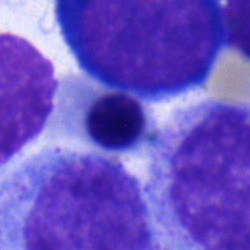Morphology — normoblast.